May-Grünwald-Giemsa stain · bone marrow smear · 250×250 px
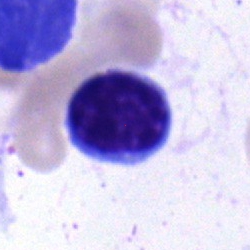 Impression — lymphocyte.